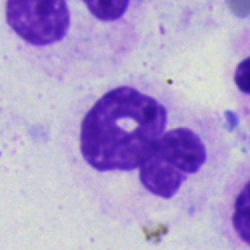

Q: What is the morphological classification of this cell?
A: It is a neutrophil (segmented).